Bone marrow smear
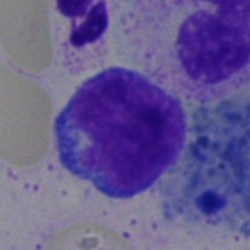

A lymphocyte.